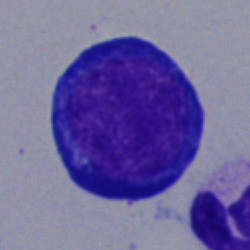
{"cell_type": "nucleated red blood cell", "lineage": "erythroid"}